Bone marrow smear:
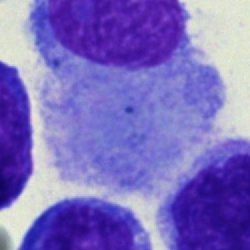 Morphology consistent with an unidentifiable cell.